Cropped around one cell. Bone marrow aspirate smear:
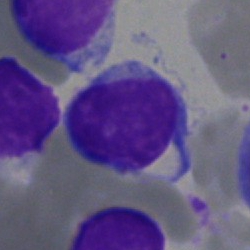

Cell at the center identified as a lymphocyte.